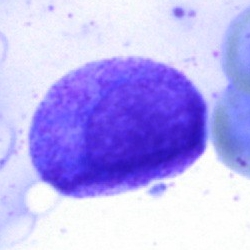 Cell at the center identified as a promyelocyte.